Cell of interest centered in the field · bone marrow aspirate smear · image size 250×250 — 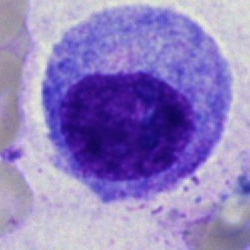 Morphology → promyelocyte.